Peripheral blood film
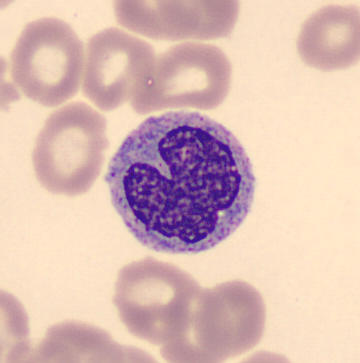 Q: What is the morphological classification of this cell?
A: A monocyte.